Romanowsky-stained; peripheral blood smear:
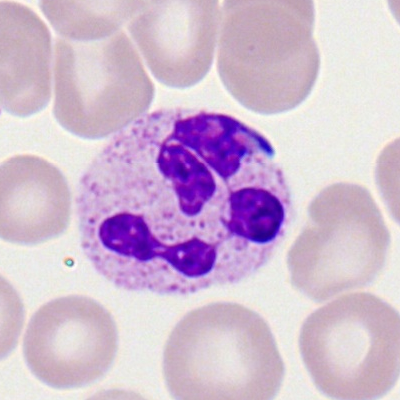Specimen: peripheral blood smear.
Cell type: neutrophil (segmented).